Peripheral blood smear. M8 digital microscope (Precipoint), 100× oil immersion. Romanowsky stain: 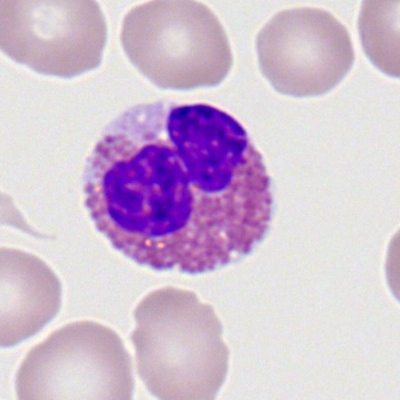

Cell at the center identified as an eosinophilic granulocyte.